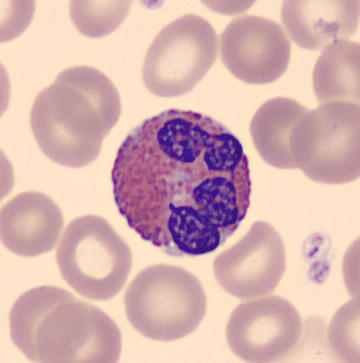

Preparation: Peripheral blood film. Cell = eosinophil.